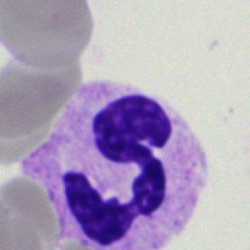 The cell shown is a polymorphonuclear neutrophil.